Bone marrow aspirate smear:
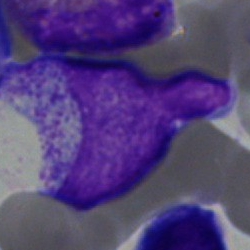Q: What type of cell is this?
A: This is a myelocyte.